Peripheral blood smear · cropped around one cell.
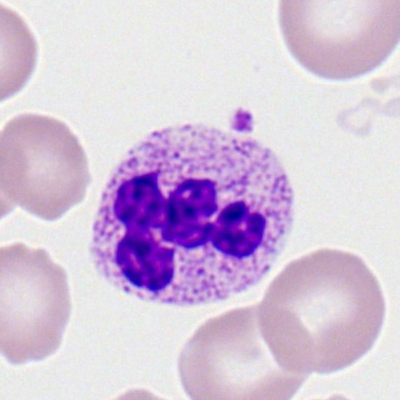
Classification = neutrophil (segmented).